Bone marrow aspirate smear · MGG-stained · 250 by 250 pixels
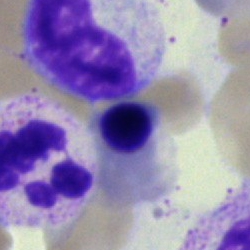
Impression — nucleated red cell.